Peripheral blood film:
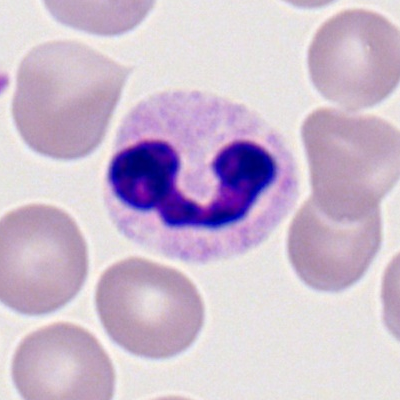 The cell shown is a neutrophil (segmented).